Bone marrow smear.
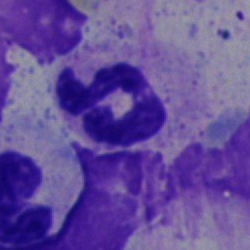 A segmented neutrophil.